Bone marrow smear — 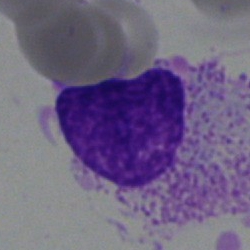
Classification: artefact.